Bone marrow aspirate smear:
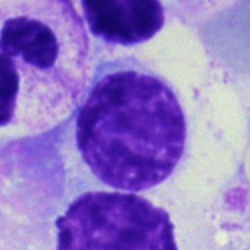
Morphology consistent with a monocyte.